Bone marrow smear. Cropped around one cell: 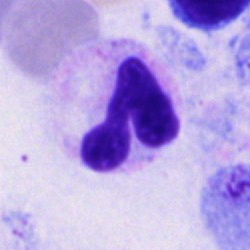Q: What is shown here?
A: Segmented neutrophil.